Bone marrow aspirate smear.
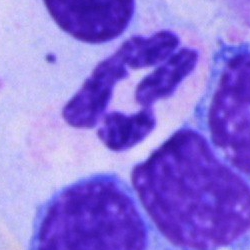
This is a polymorphonuclear neutrophil.